Bone marrow smear: 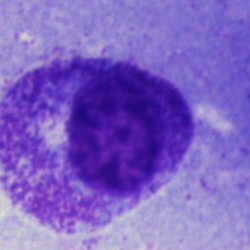
Q: What is the morphological classification of this cell?
A: It is a myelocyte.